Cropped around one cell. Bone marrow aspirate smear — 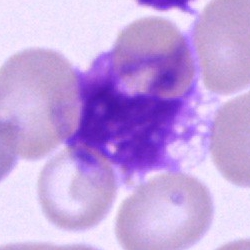Q: What is shown here?
A: An artefact.